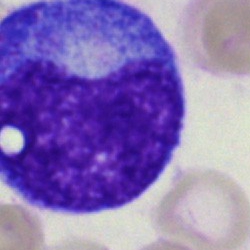 Single-cell crop from a bone marrow smear: promyelocyte.